Bone marrow aspirate smear. May-Grünwald-Giemsa/Pappenheim stain. Brightfield microscopy, 40× oil immersion — 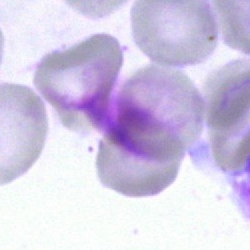

Cell at the center identified as an artefact.